Cell of interest centered in the field. Bone marrow smear
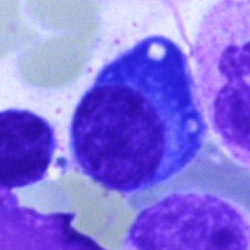This is a plasmacyte.